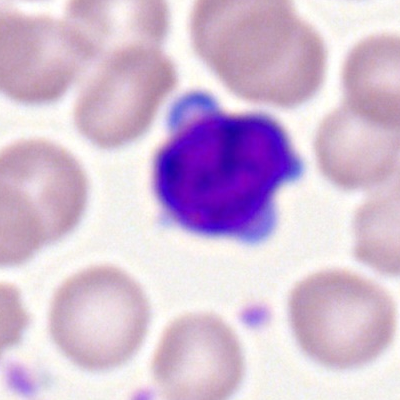Morphology consistent with a lymphocyte.